Bone marrow smear · 40× objective, oil immersion · MGG-stained
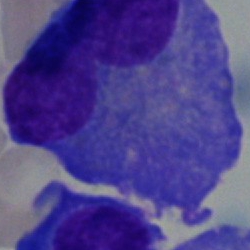

Q: What is shown here?
A: It is a plasmacyte.